MGG-stained; bone marrow aspirate smear — 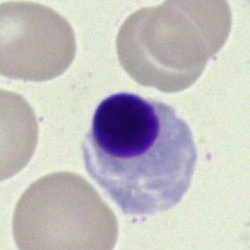Q: What is the morphological classification of this cell?
A: It is a nucleated red blood cell.